Bone marrow aspirate smear: 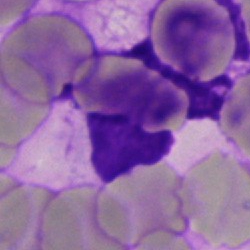

Impression — artefact.